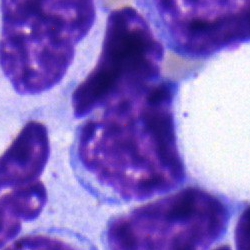
The classification is lymphocyte.